Bone marrow aspirate smear; brightfield microscopy, 40× oil immersion — 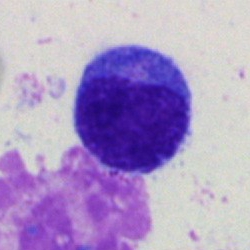
Showing a lymphocyte.